Bone marrow smear — 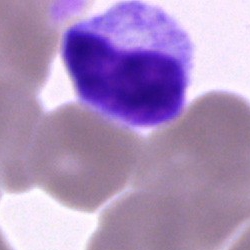
Q: Identify the cell.
A: This is an unidentifiable cell.